Bone marrow smear.
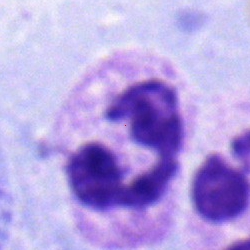Q: What type of cell is this?
A: This is a myelocyte.